250×250 · bone marrow smear.
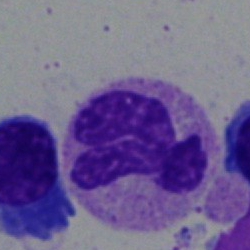Specimen: bone marrow aspirate smear.
Classification: polymorphonuclear neutrophil.
Lineage: myeloid.